250×250 px · bone marrow aspirate smear — 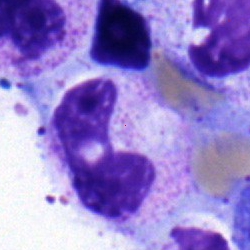A band-form neutrophil.